Image size 400×400. Peripheral blood film:
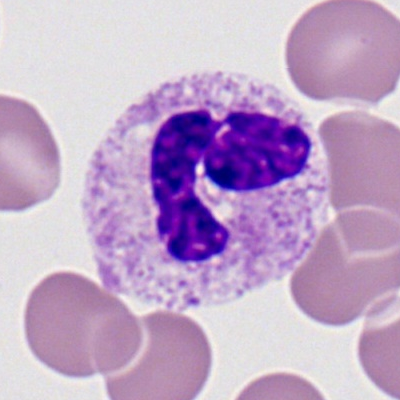Impression → polymorphonuclear neutrophil.